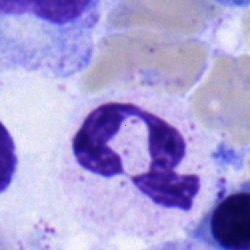Impression — polymorphonuclear neutrophil.